Bone marrow smear. Single-cell crop: 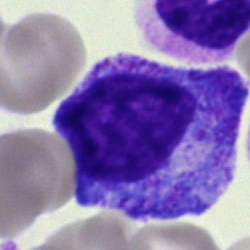 Cell: myelocyte.